Bone marrow smear · brightfield microscopy, 40× oil immersion: 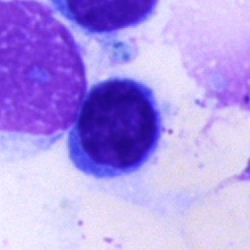
Cell at the center identified as a lymphocyte.